Bone marrow smear: 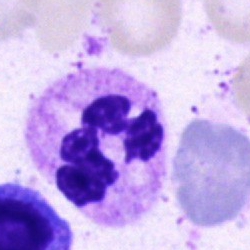

Q: What cell is this?
A: It is a polymorphonuclear neutrophil.